Bone marrow smear.
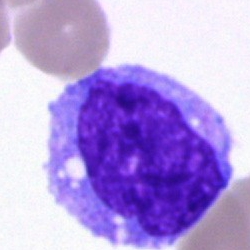

Specimen: bone marrow smear.
Morphological class: monocyte.
Lineage: myeloid.